Bone marrow smear — 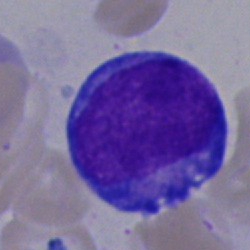The morphological class is blast.